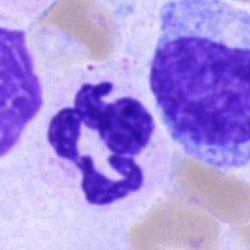Q: What type of cell is this?
A: Segmented neutrophil.